May-Grünwald-Giemsa stain. Bone marrow smear. Cropped around one cell: 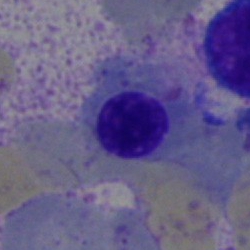
Q: What is the morphological classification of this cell?
A: It is an erythroblast.